Bone marrow smear:
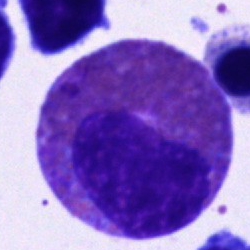

{"cell_type": "eosinophil"}